Peripheral blood film; single-cell crop:
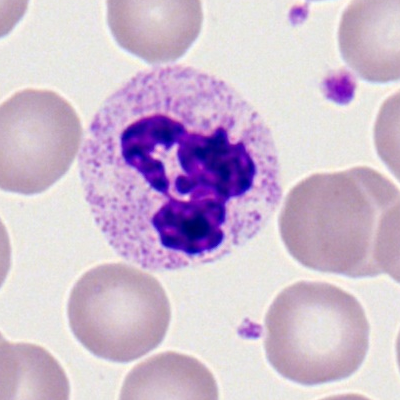
Specimen: peripheral blood smear.
Cell type: neutrophil (segmented).